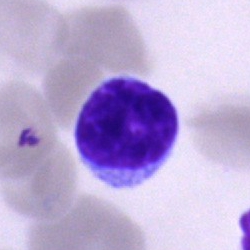 Cell — lymphocyte.